Bone marrow smear: 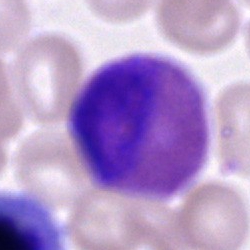An eosinophilic granulocyte.